Bone marrow aspirate smear; 250 by 250 pixels — 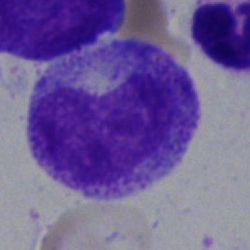 The cell shown is a myelocyte.